250×250; bone marrow smear.
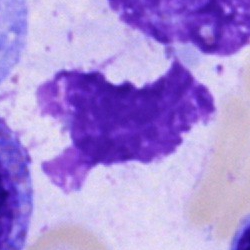

Morphological class: artefact.